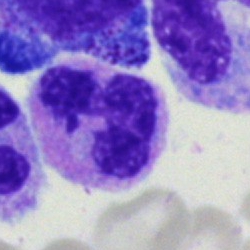

Cell type — polymorphonuclear neutrophil.